Brightfield, 40× oil-immersion objective · bone marrow smear · May-Grünwald-Giemsa stain:
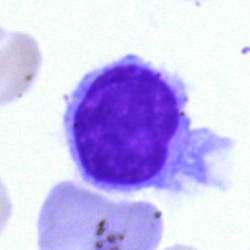The classification is artefact.